250×250 px · bone marrow aspirate smear — 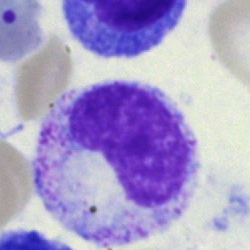
Morphology → metamyelocyte.